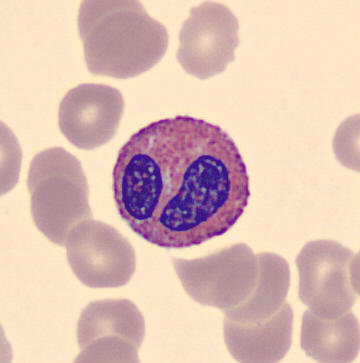From a peripheral blood smear: an eosinophil.